Pappenheim-stained. Brightfield, 40× oil-immersion objective. Bone marrow smear
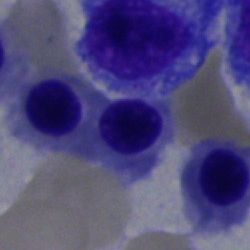

This is a nucleated red blood cell.